Peripheral blood film. Romanowsky-stained — 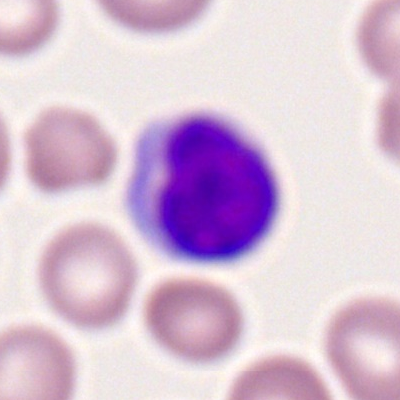

Cell — typical lymphocyte.